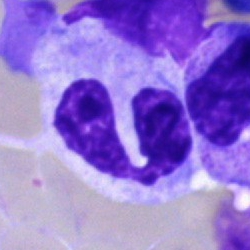Q: What cell is this?
A: It is a polymorphonuclear neutrophil.